Cell of interest centered in the field · bone marrow aspirate smear: 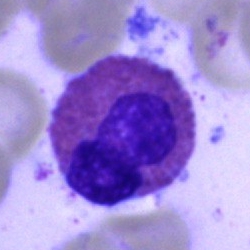
Impression — eosinophilic granulocyte.